Single-cell crop; bone marrow aspirate smear — 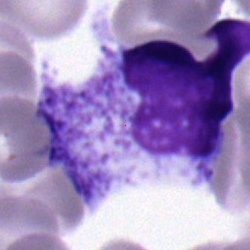
Q: What is the morphological classification of this cell?
A: A myelocyte.